Bone marrow smear: 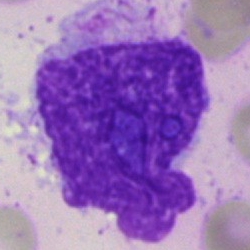Cell at the center identified as an artefact.